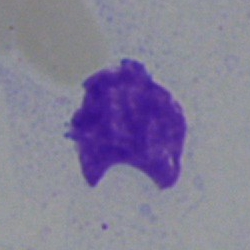 The classification is artifact.